Bone marrow smear; brightfield, 40× oil-immersion objective — 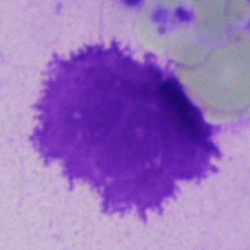
Classification = artefact.